Pappenheim-stained; bone marrow smear:
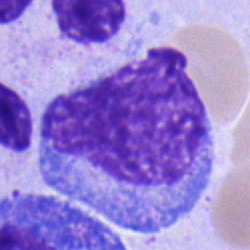

Showing a monocyte.